40× objective, oil immersion. Bone marrow smear:
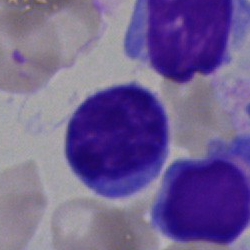
Morphology consistent with a lymphocyte.